Bone marrow smear · Pappenheim-stained.
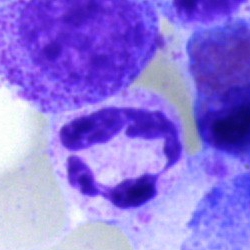
A segmented neutrophil.